Bone marrow smear
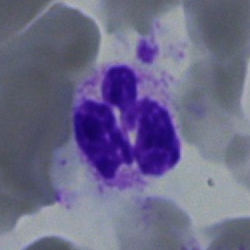 Morphology consistent with a segmented neutrophil.